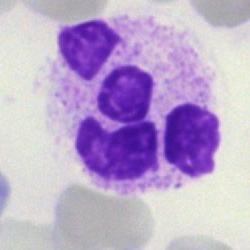
Morphology — neutrophil (segmented).